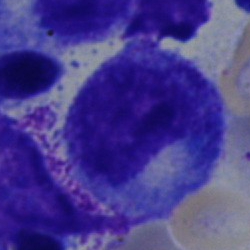Morphological class — promyelocyte.